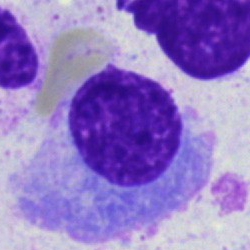 A plasmacyte.